Bone marrow smear:
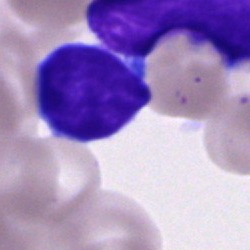
Q: Identify the cell.
A: This is a lymphocyte.